Bone marrow smear
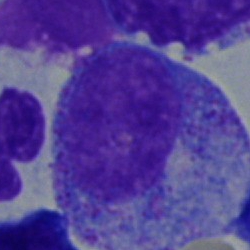
This is a promyelocyte.